Brightfield, 40× oil-immersion objective. Bone marrow aspirate smear — 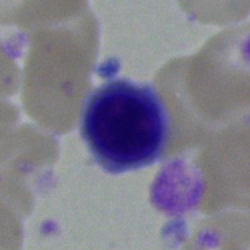 Q: Which cell type is shown here?
A: A lymphocyte.